Bone marrow smear.
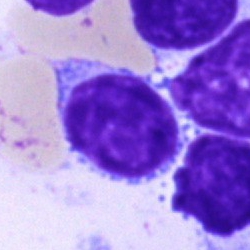
Showing a lymphocyte.